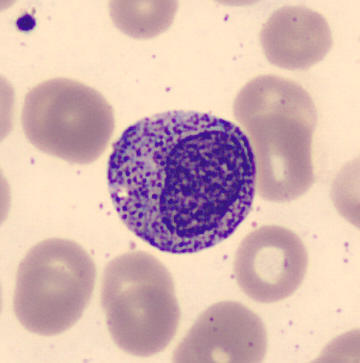Morphological class: myelocyte.
Peripheral blood smear.